400 by 400 pixels; peripheral blood film
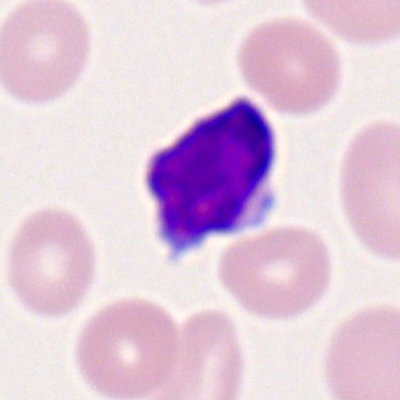 Morphology consistent with a typical lymphocyte.